Bone marrow aspirate smear.
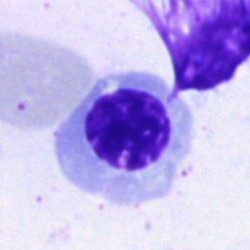 Cell type = nucleated red cell.